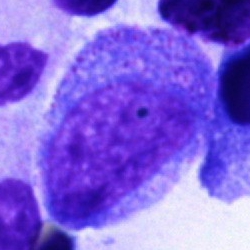
Specimen: bone marrow aspirate smear.
Cell: promyelocyte.
Lineage: myeloid.